Cell of interest centered in the field. Peripheral blood smear. 100× oil immersion, 14.14 px/µm.
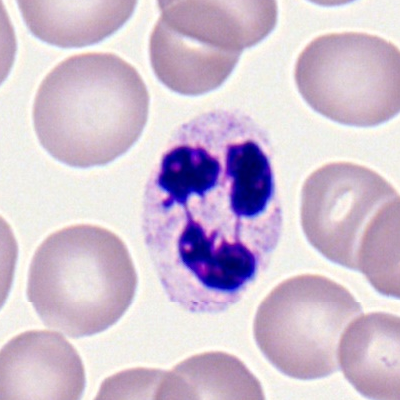Q: What is shown here?
A: It is a segmented neutrophil.